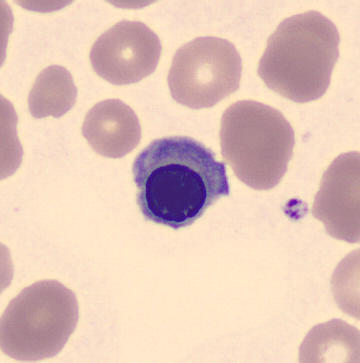

Image: Peripheral blood film · CellaVision DM96.

A nucleated red blood cell.